250×250 px. Bone marrow smear: 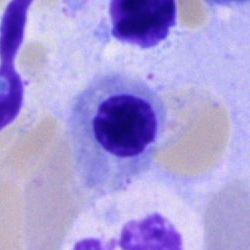

Erythroblast.